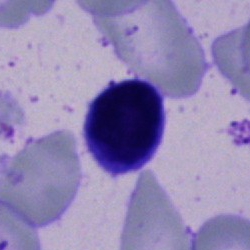 Specimen: bone marrow aspirate smear.
Cell: artifact.